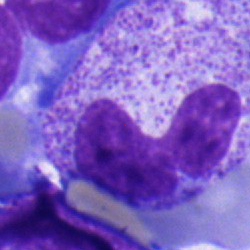 Single-cell crop from a bone marrow smear: neutrophil (segmented).